Peripheral blood film — 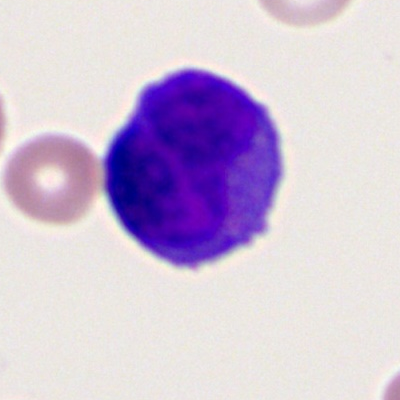

Q: What cell is this?
A: It is a myeloid blast.